Bone marrow smear
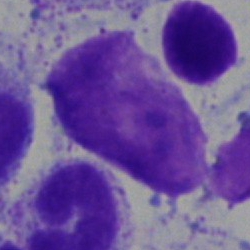

This is an artifact.